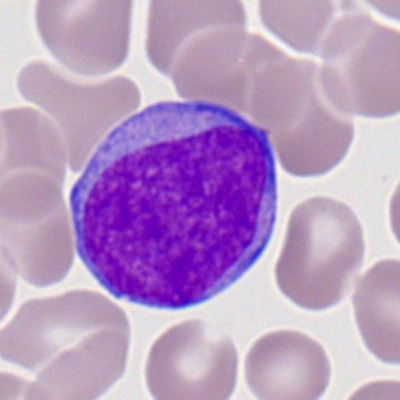Showing a myeloblast.